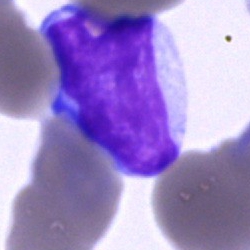 {"cell_type": "blast"}